Bone marrow aspirate smear. 250 by 250 pixels — 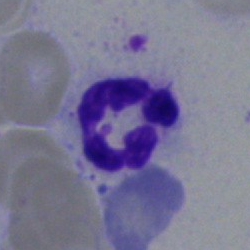 Morphological class = polymorphonuclear neutrophil.